Bone marrow aspirate smear · Pappenheim-stained — 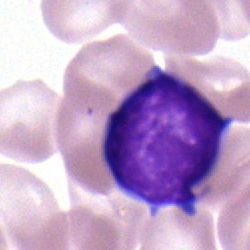

The cell shown is a lymphocyte.